Bone marrow aspirate smear; 40× oil immersion:
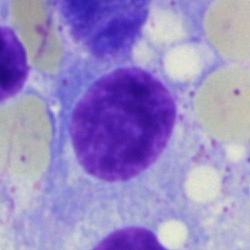

Q: What cell is this?
A: This is a plasmacyte.